Bone marrow smear. 40× objective, oil immersion — 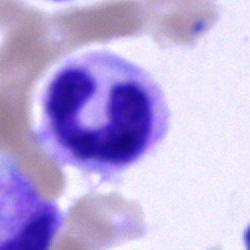
Classification: polymorphonuclear neutrophil.